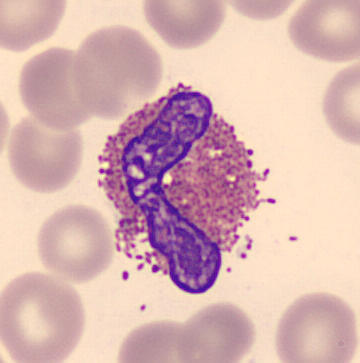 May Grünwald-Giemsa stain. Peripheral blood smear.
Impression → eosinophilic granulocyte.